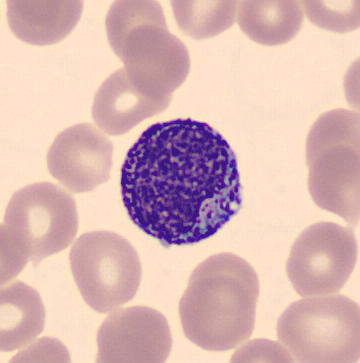Single-cell crop from a peripheral blood smear: myelocyte.